Cropped around one cell. 40× objective, oil immersion. Bone marrow smear — 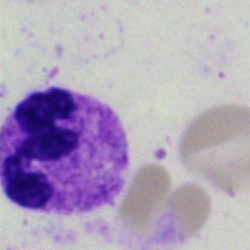

Cell type: polymorphonuclear neutrophil.